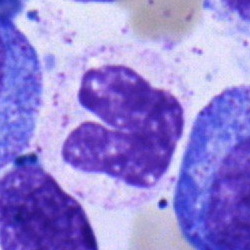Classification = band-form neutrophil.